Bone marrow smear:
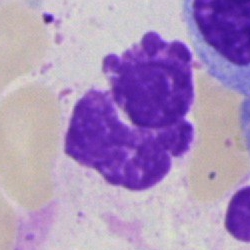 This is an artifact.